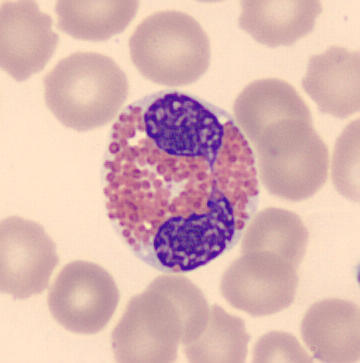Cell: eosinophil.
Peripheral blood smear.